Bone marrow aspirate smear: 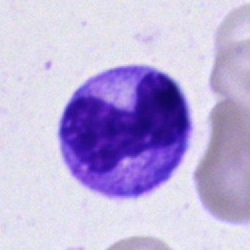
{"cell_type": "band neutrophil", "lineage": "myeloid"}